Bone marrow smear. Brightfield, 40× oil-immersion objective.
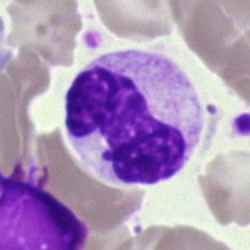 Cell: neutrophil (segmented).